Single-cell crop. 250×250 px. Bone marrow smear: 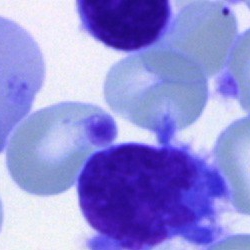

Specimen: bone marrow smear.
Cell: lymphocyte.
Lineage: lymphoid.